Bone marrow aspirate smear: 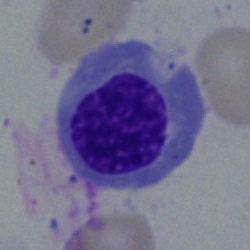 Nucleated red blood cell.